Bone marrow aspirate smear
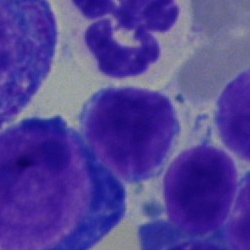

Lymphocyte.